Peripheral blood smear; 400×400 — 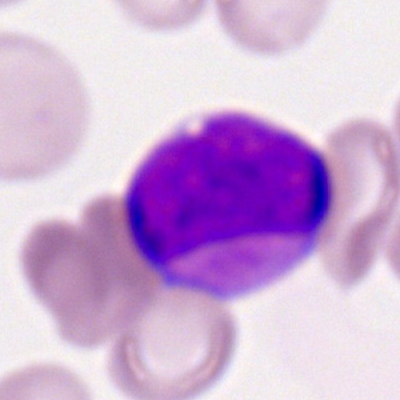

Myeloblast.